May-Grünwald-Giemsa stain; bone marrow smear; 40× oil immersion — 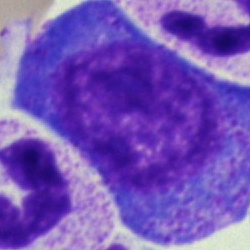 A progranulocyte.